Bone marrow aspirate smear:
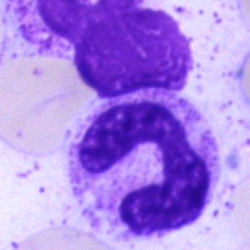

Cell at the center identified as a neutrophil (band).